Bone marrow aspirate smear:
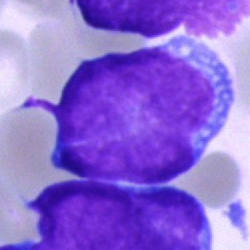

Q: What is shown here?
A: Blast.